250×250; bone marrow smear.
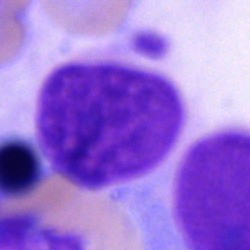 Morphology — artifact.